Bone marrow smear — 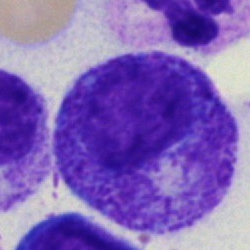

{"cell_type": "promyelocyte"}